Bone marrow aspirate smear
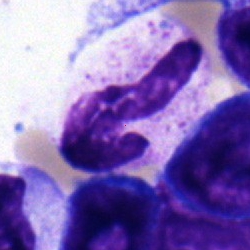
The cell shown is a neutrophil (band).